Bone marrow aspirate smear. May-Grünwald-Giemsa stain
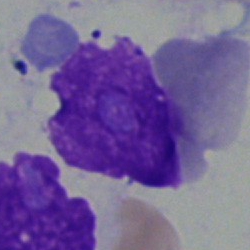
Q: What is shown here?
A: Artefact.